Image size 250×250 · single-cell crop · bone marrow aspirate smear — 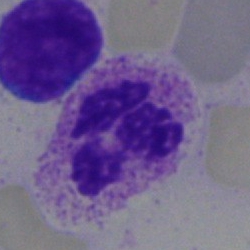Specimen: bone marrow smear.
Classification: polymorphonuclear neutrophil.